Bone marrow aspirate smear · image size 250×250 · brightfield, 40× oil-immersion objective — 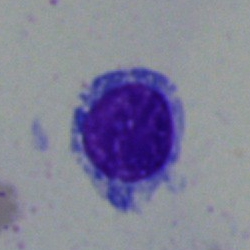
The cell shown is a lymphocyte.